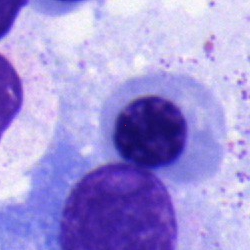
The cell shown is an erythroblast.